Single-cell crop. Bone marrow aspirate smear:
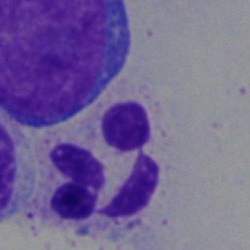
Cell = polymorphonuclear neutrophil.